May-Grünwald-Giemsa stain. 40× oil immersion. Bone marrow smear
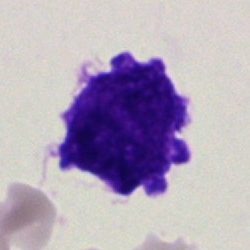 Morphology — blast.